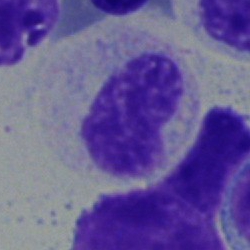Morphology consistent with a metamyelocyte.